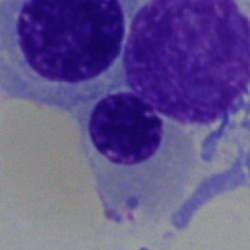 Cell type: normoblast.